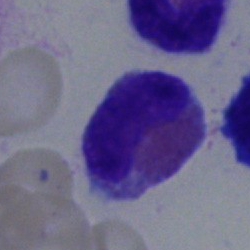

{"cell_type": "eosinophilic granulocyte", "lineage": "myeloid"}